Bone marrow smear:
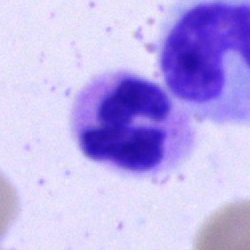

A neutrophil (segmented).